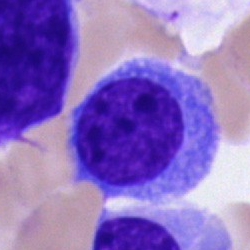

Cell = normoblast.